40× oil immersion. Bone marrow smear.
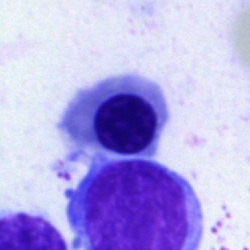Cell — nucleated red blood cell.